250×250. Field centered on one cell. Bone marrow aspirate smear: 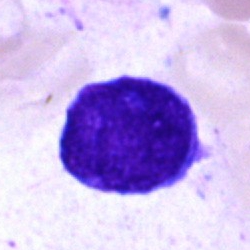
Cell at the center identified as a blast.